Bone marrow aspirate smear: 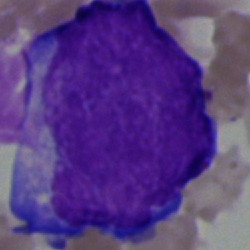

Cell type: blast.